250 by 250 pixels; bone marrow aspirate smear
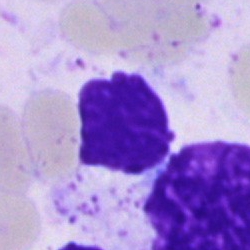Artifact.